Peripheral blood smear:
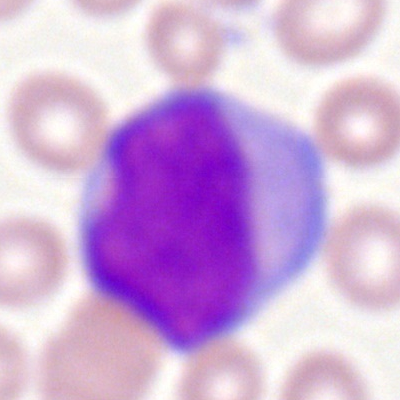

Morphology consistent with a myeloblast.